Bone marrow aspirate smear — 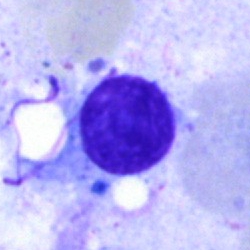 Showing a lymphocyte.